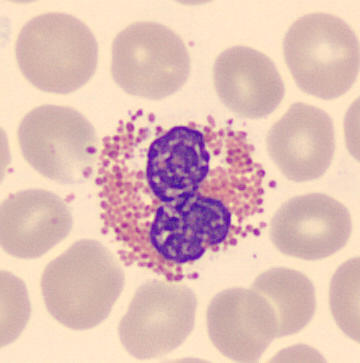

Cell: eosinophilic granulocyte.